Bone marrow smear.
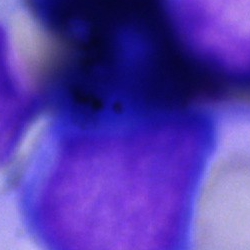 This is an artefact.